Bone marrow smear
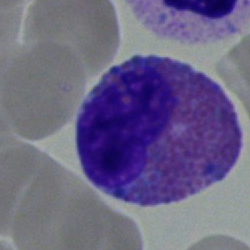Specimen: bone marrow aspirate smear.
Cell: eosinophilic granulocyte.
Lineage: myeloid.